250×250 px · May-Grünwald-Giemsa stain · bone marrow aspirate smear.
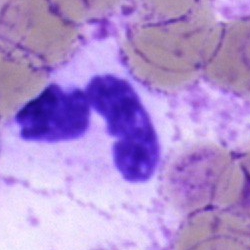
A neutrophil (segmented).